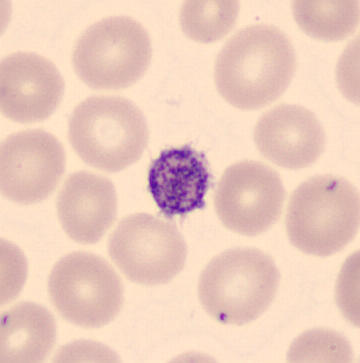Q: What is this?
A: A platelet.

Peripheral blood film · automated cell imaging (CellaVision DM96) · MGG stain.